May-Grünwald-Giemsa stain. Bone marrow aspirate smear: 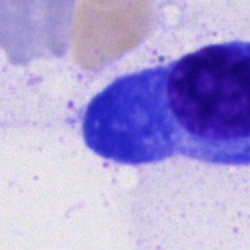{"cell_type": "plasmacyte", "lineage": "lymphoid"}